Bone marrow aspirate smear; field centered on one cell; 250×250 px
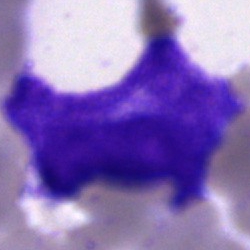Morphological class: progranulocyte.